Bone marrow aspirate smear
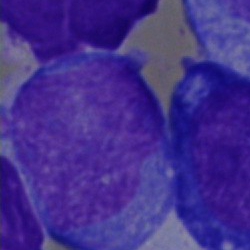 Morphology consistent with a blast cell.